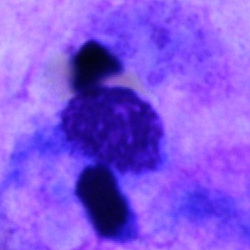

Q: What is shown here?
A: This is an artefact.